250×250. Bone marrow smear — 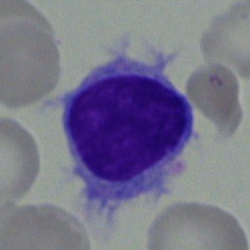 A lymphocyte.